Bone marrow aspirate smear:
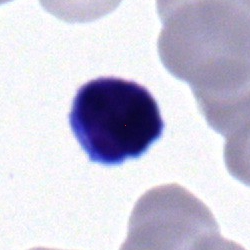Cell at the center identified as a lymphocyte.